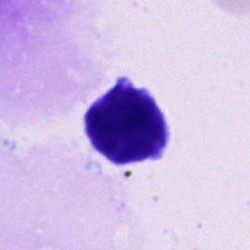

The cell type is lymphocyte.